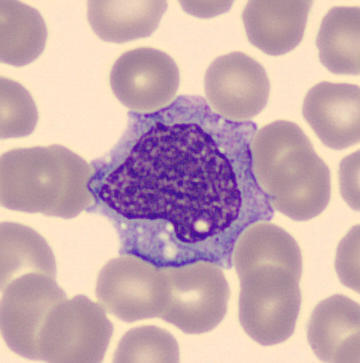Acquisition: Peripheral blood smear.
Q: What is the morphological classification of this cell?
A: It is a monocyte.